Bone marrow aspirate smear — 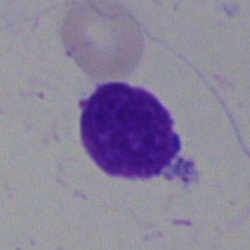

Q: What is shown here?
A: This is an artifact.